Brightfield microscopy, 40× oil immersion; bone marrow smear.
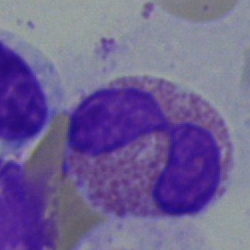

Cell at the center identified as an eosinophil.